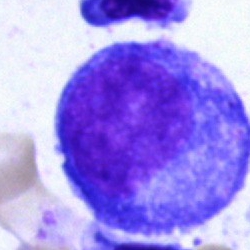Promyelocyte.